Bone marrow aspirate smear:
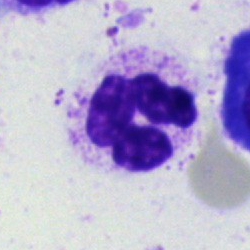 Morphology consistent with a neutrophil (segmented).